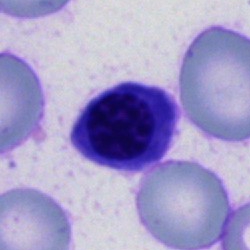

The classification is artefact.